Bone marrow aspirate smear — 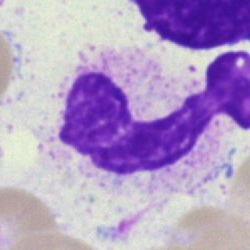Cell at the center identified as a polymorphonuclear neutrophil.